Bone marrow smear; MGG-stained: 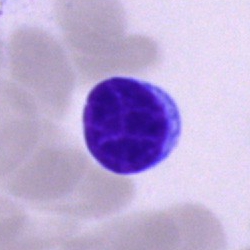
Cell type = lymphocyte.